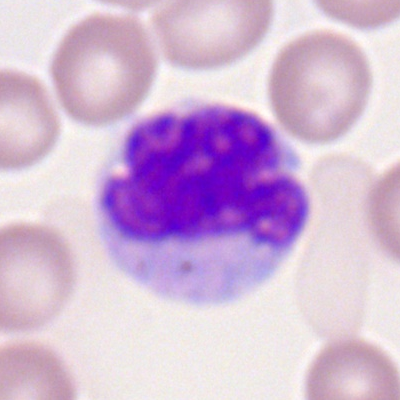

Showing a monocyte.